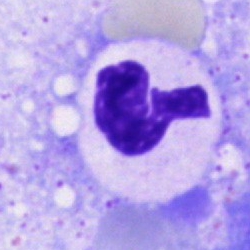Q: What is the morphological classification of this cell?
A: A segmented neutrophil.